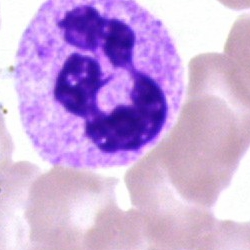Cell type = segmented neutrophil.